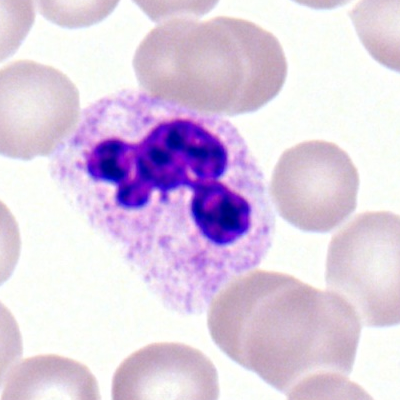 Peripheral blood film, cell at the center — neutrophil (segmented).